Field centered on one cell. 250×250. Bone marrow aspirate smear
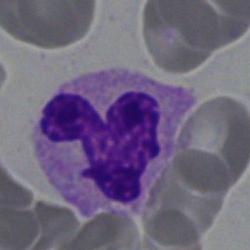
The cell shown is a segmented neutrophil.